Bone marrow aspirate smear; cell of interest centered in the field
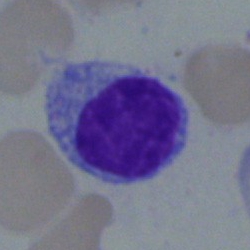
Morphology → lymphocyte.